Bone marrow smear:
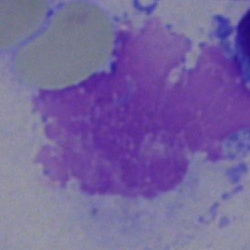
Morphology — artefact.